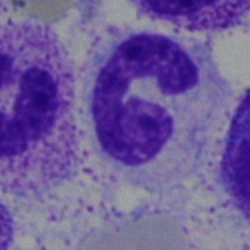 Q: What cell is this?
A: This is a segmented neutrophil.